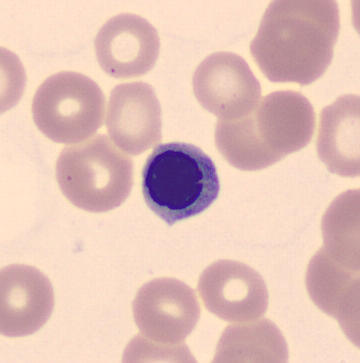 Peripheral blood film. 360×363. The classification is nucleated red cell.